Pappenheim-stained. Bone marrow smear
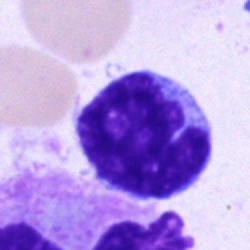 {"cell_type": "blast"}